Bone marrow smear · cell of interest centered in the field · 250×250 px:
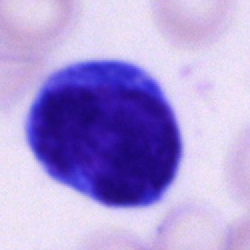
Impression — monocyte.